250×250. Pappenheim-stained. Bone marrow smear — 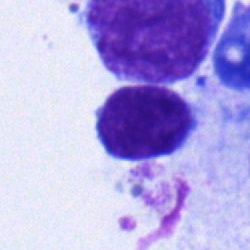

This is a lymphocyte.